Bone marrow aspirate smear. Cropped around one cell
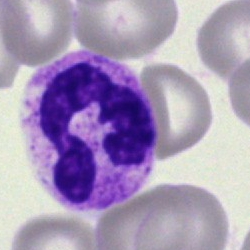

Morphology consistent with a neutrophil (segmented).